Bone marrow aspirate smear: 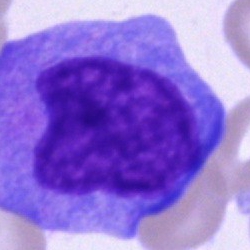

Specimen: bone marrow aspirate smear.
Cell type: blast.